Bone marrow aspirate smear:
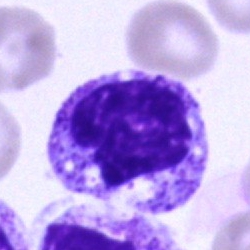

Impression — neutrophil (segmented).